Single-cell crop; bone marrow aspirate smear; 250 by 250 pixels:
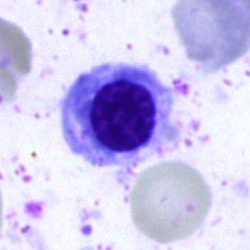
Q: Which cell type is shown here?
A: Nucleated red blood cell.